Peripheral blood smear; Romanowsky stain — 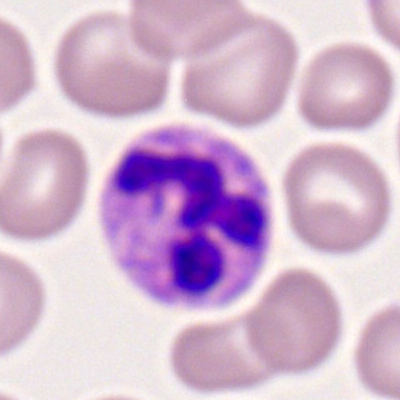A segmented neutrophil.